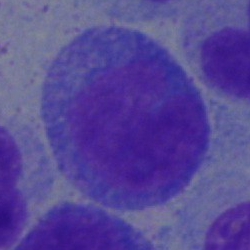

This is a promyelocyte.